Bone marrow aspirate smear
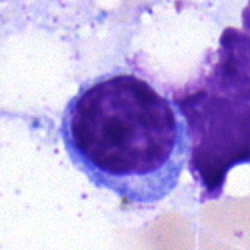Q: What type of cell is this?
A: It is a lymphocyte.